Bone marrow aspirate smear. 250 by 250 pixels:
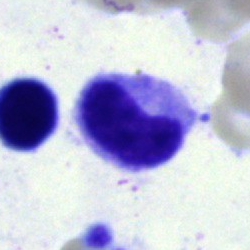 Metamyelocyte.